Bone marrow smear:
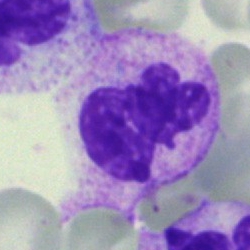 Impression → polymorphonuclear neutrophil.